Field centered on one cell. Bone marrow smear:
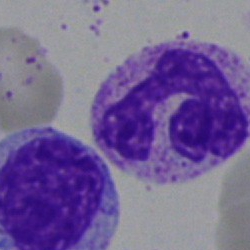

Showing a segmented neutrophil.